Bone marrow smear:
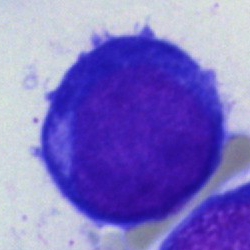Specimen: bone marrow smear.
Cell: proerythroblast.